Bone marrow aspirate smear · 40× oil immersion · cell of interest centered in the field
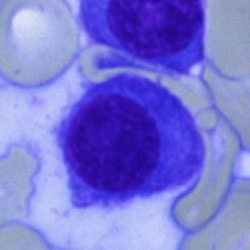

The cell type is plasma cell.